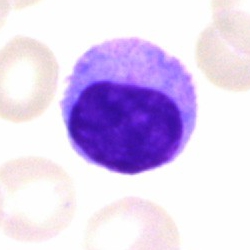{"cell_type": "lymphocyte", "lineage": "lymphoid"}